Bone marrow aspirate smear; 40× objective, oil immersion: 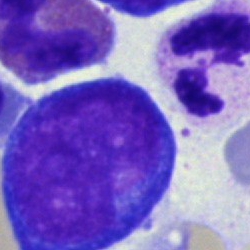

Q: Which cell type is shown here?
A: Pronormoblast.